Pappenheim-stained. Bone marrow smear:
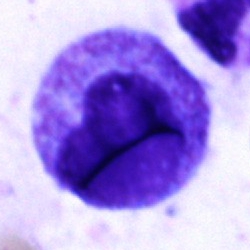Morphology — progranulocyte.